Bone marrow aspirate smear: 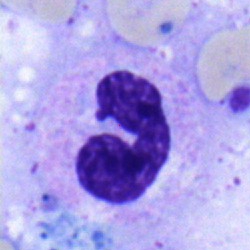Cell at the center identified as a neutrophil (band).